Romanowsky-stained · peripheral blood smear:
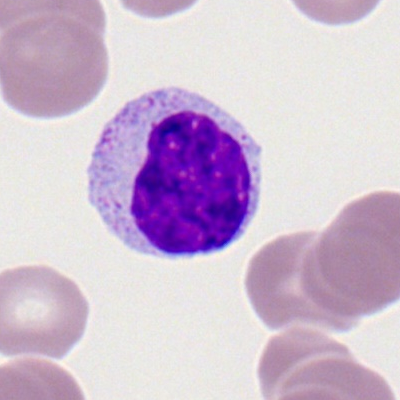

Q: Which cell type is shown here?
A: A lymphocyte.